40× objective, oil immersion. Bone marrow smear: 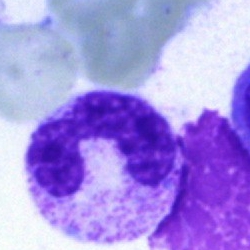 This is a stab cell.